MGG-stained. Bone marrow aspirate smear. 250 by 250 pixels
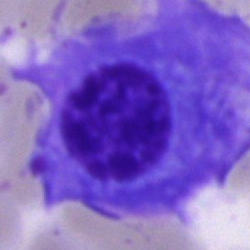Q: What is shown here?
A: This is a plasma cell.